Cell of interest centered in the field · bone marrow smear: 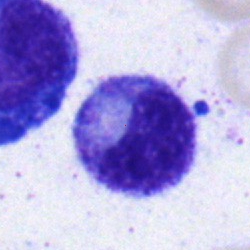
The classification is metamyelocyte.